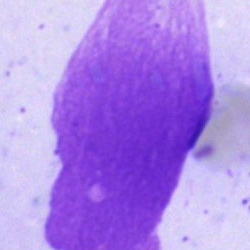Morphology consistent with an artifact.